Bone marrow aspirate smear · 250×250.
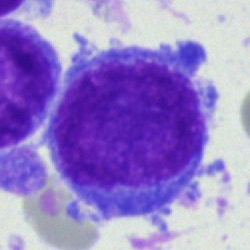

Cell: immature lymphocyte.